Bone marrow smear
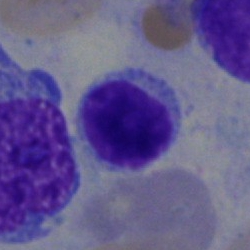

The morphological class is lymphocyte.